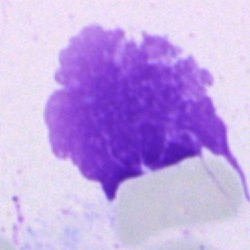 Impression → artifact.